250×250. Bone marrow aspirate smear
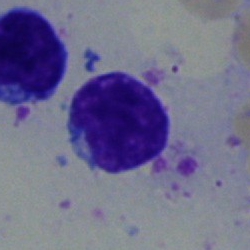Cell at the center identified as a lymphocyte.